Bone marrow smear — 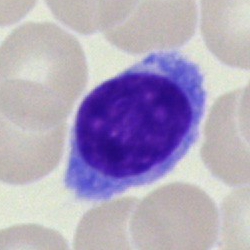Q: What is the morphological classification of this cell?
A: This is a lymphocyte.